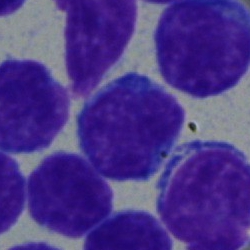
Specimen: bone marrow smear.
Cell: lymphocyte.
Lineage: lymphoid.